Bone marrow aspirate smear; cell of interest centered in the field; image size 250×250: 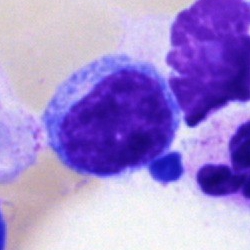

Cell at the center identified as a lymphocyte.